Cell of interest centered in the field · bone marrow smear · image size 250×250
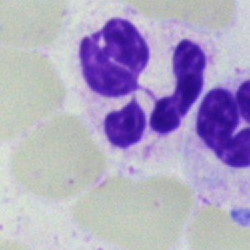 Cell type — segmented neutrophil.